Image size 250×250; bone marrow aspirate smear; May-Grünwald-Giemsa stain:
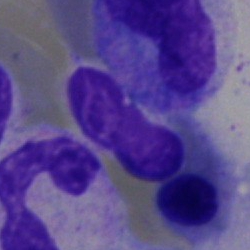
Q: Identify the cell.
A: This is a neutrophil (band).